Bone marrow smear
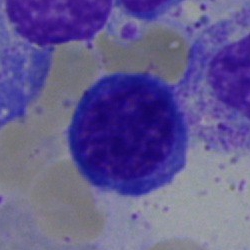Morphology — erythroblast.